Bone marrow smear:
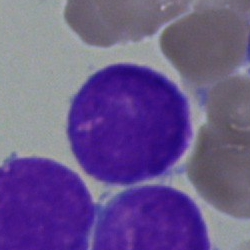 Cell at the center identified as a blast.